Bone marrow smear; cell of interest centered in the field — 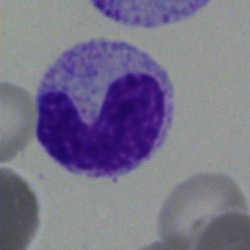

Morphology — neutrophil (band).